Bone marrow smear.
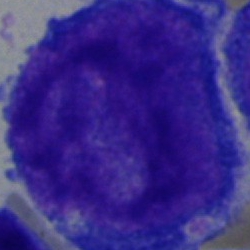Specimen: bone marrow aspirate smear.
Cell: proerythroblast.
Lineage: erythroid.